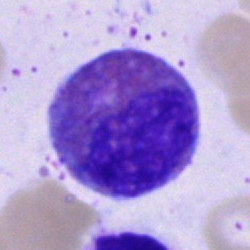The cell shown is an eosinophil.